Bone marrow smear — 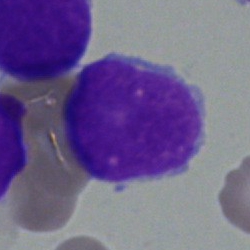
Cell type — blast.